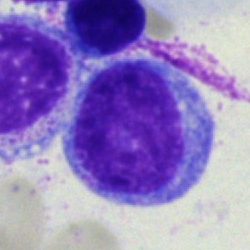 A blast.